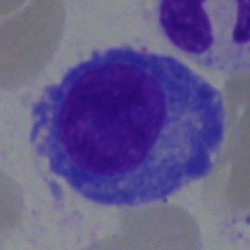 Cell type = plasma cell.